Single-cell crop; bone marrow aspirate smear; 250 by 250 pixels.
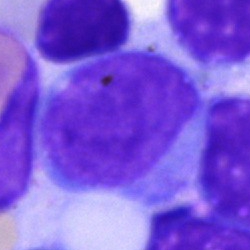This is a blast.